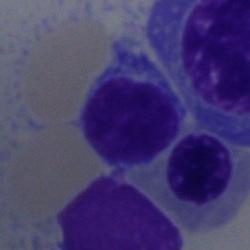
Q: What is shown here?
A: This is a lymphocyte.